Cell of interest centered in the field; bone marrow smear.
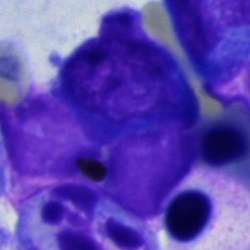 {"cell_type": "artifact"}